Bone marrow aspirate smear: 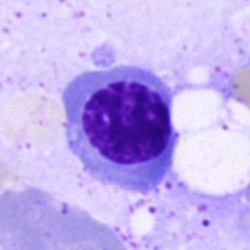

Morphology — nucleated red cell.